Bone marrow aspirate smear
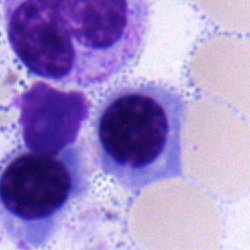Morphology consistent with a nucleated red blood cell.